100× oil immersion, 14.14 px/µm; peripheral blood film: 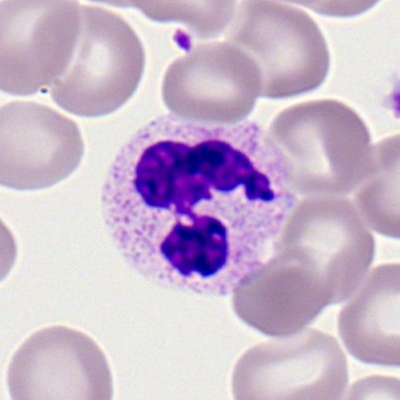Morphological class = polymorphonuclear neutrophil.